Peripheral blood film.
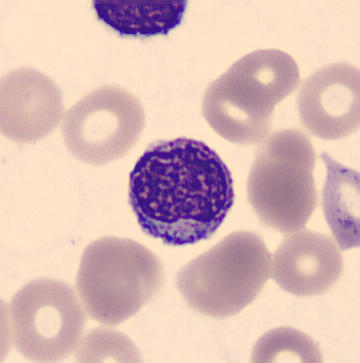 Q: Which cell type is shown here?
A: Myelocyte.